Bone marrow smear: 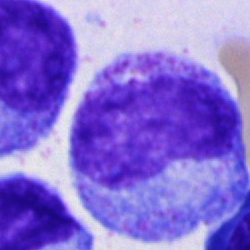 Specimen: bone marrow aspirate smear.
Cell type: progranulocyte.
Lineage: myeloid.